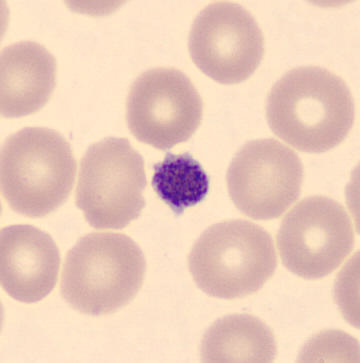May Grünwald-Giemsa stain; CellaVision DM96 digital cell image; peripheral blood film.

Cell type — platelet (thrombocyte).